Bone marrow aspirate smear; Pappenheim-stained
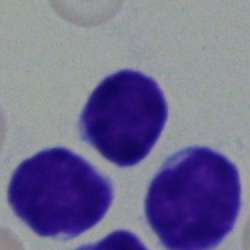
Cell at the center identified as a lymphocyte.